400 by 400 pixels · single-cell crop · peripheral blood smear:
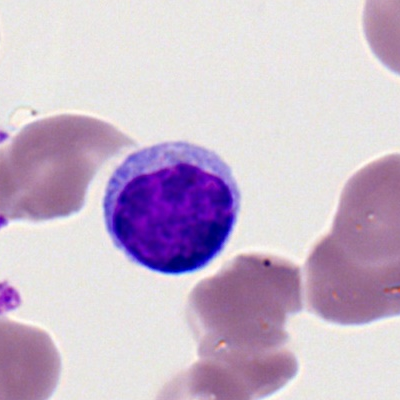 Impression → lymphocyte.